Bone marrow aspirate smear: 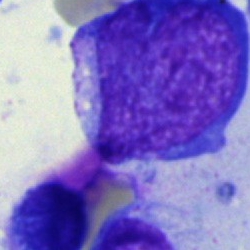 Cell type — blast cell.